Bone marrow smear. May-Grünwald-Giemsa stain. Brightfield microscopy, 40× oil immersion
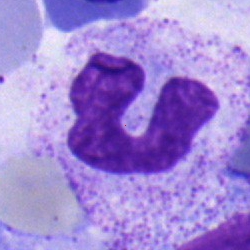
Specimen: bone marrow smear.
Morphological class: band neutrophil.
Lineage: myeloid.